Field centered on one cell; bone marrow aspirate smear; 40× oil immersion — 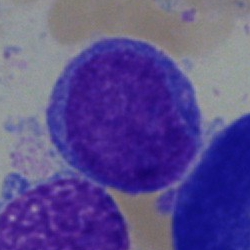 The morphological class is blast.